Pappenheim-stained; 250×250 px; bone marrow smear: 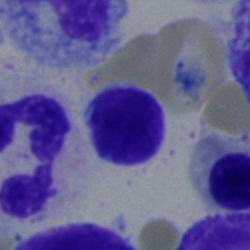
Specimen: bone marrow smear.
Morphological class: lymphocyte.
Lineage: lymphoid.